Bone marrow smear; 40× oil immersion — 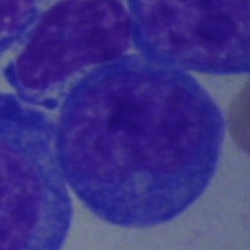
{"cell_type": "blast"}